Bone marrow smear — 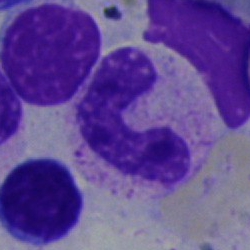 Cell: stab cell.